Bone marrow smear — 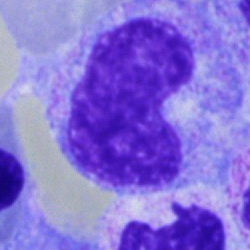Q: What is shown here?
A: It is a metamyelocyte.